Peripheral blood smear
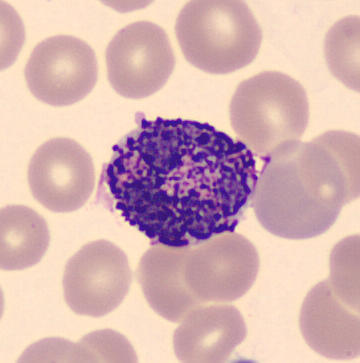
Morphological class — basophilic granulocyte.